May-Grünwald-Giemsa/Pappenheim stain · bone marrow aspirate smear.
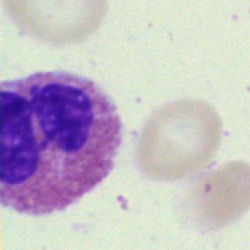

{"cell_type": "eosinophilic granulocyte", "lineage": "myeloid"}